Bone marrow aspirate smear.
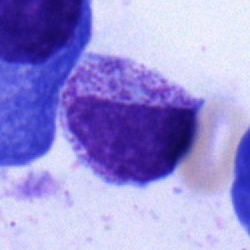

Showing a myelocyte.